Bone marrow aspirate smear.
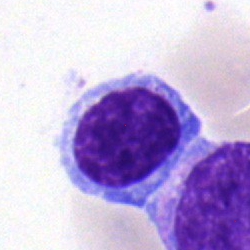 A lymphocyte.